Bone marrow smear. 250 by 250 pixels: 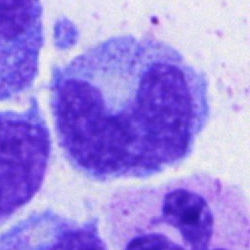Q: What is the morphological classification of this cell?
A: This is a band neutrophil.